Bone marrow smear:
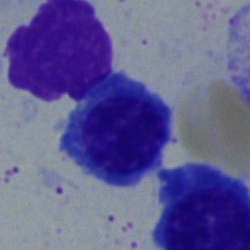 This is a nucleated red cell.